Bone marrow aspirate smear: 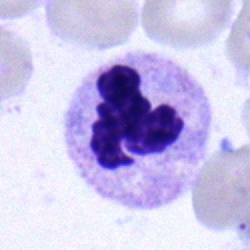
Q: Identify the cell.
A: Polymorphonuclear neutrophil.